250×250 · bone marrow aspirate smear — 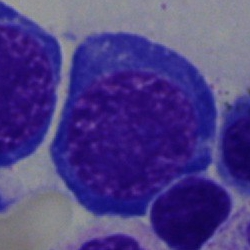

Erythroblast.